Bone marrow smear.
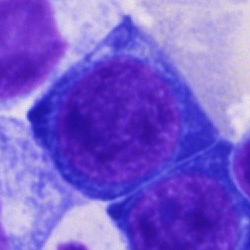
{"cell_type": "normoblast", "lineage": "erythroid"}